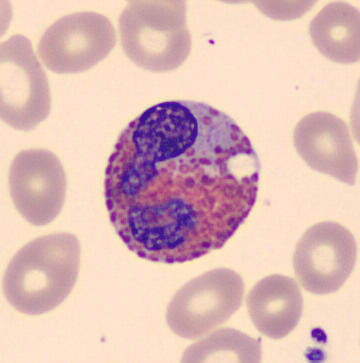
Showing an eosinophilic granulocyte.

Image: Peripheral blood film · MGG stain.